Bone marrow smear: 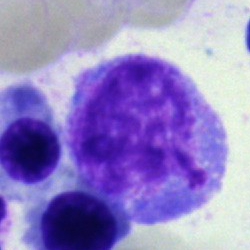

Cell at the center identified as a monocyte.